Bone marrow smear; May-Grünwald-Giemsa stain:
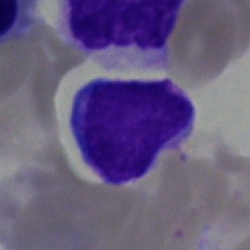Q: What type of cell is this?
A: A lymphocyte.